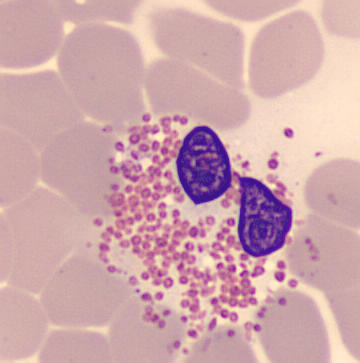
Identified as an eosinophilic granulocyte.